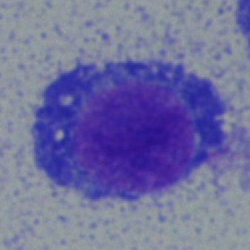
Impression — plasma cell.